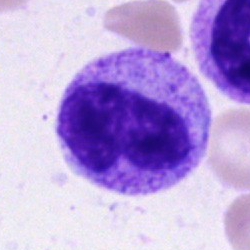
{"cell_type": "metamyelocyte", "lineage": "myeloid"}